250×250. Bone marrow aspirate smear.
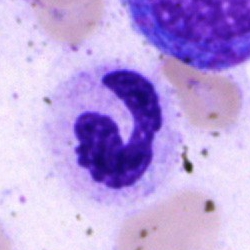
Showing a polymorphonuclear neutrophil.